40× objective, oil immersion; bone marrow aspirate smear
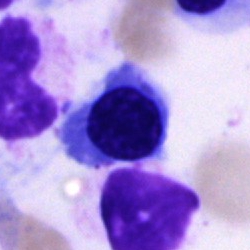

Specimen: bone marrow aspirate smear.
Morphological class: nucleated red cell.
Lineage: erythroid.